Bone marrow smear:
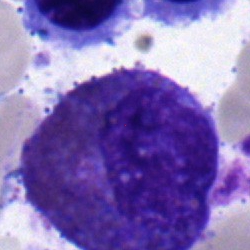

Impression — eosinophilic granulocyte.